Bone marrow smear
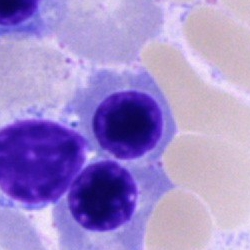

Specimen: bone marrow aspirate smear.
Cell type: erythroblast.